Single-cell crop. Bone marrow smear: 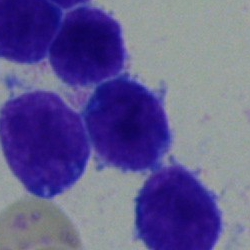

Q: Identify the cell.
A: A blast.